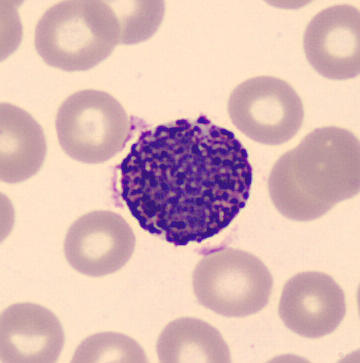 Peripheral blood smear.
{"cell_type": "basophilic granulocyte", "lineage": "myeloid"}